Brightfield, 40× oil-immersion objective. Bone marrow aspirate smear.
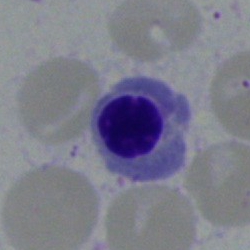Cell = erythroblast.